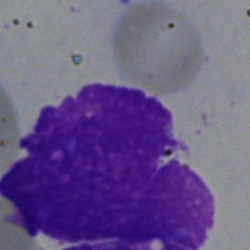Impression → artefact.